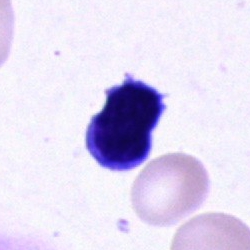

Morphology → lymphocyte.